Bone marrow aspirate smear: 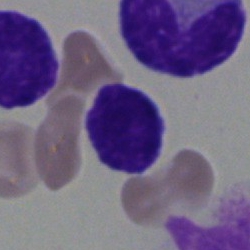The cell shown is a lymphocyte.